Bone marrow smear:
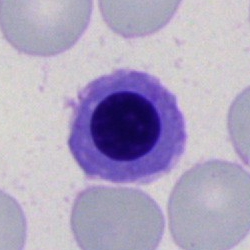 Q: What cell is this?
A: This is a nucleated red cell.